Bone marrow aspirate smear
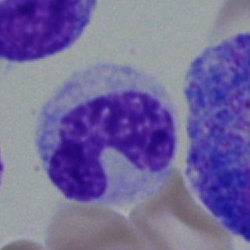
Q: Identify the cell.
A: A neutrophil (band).